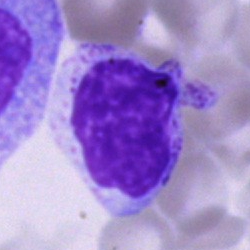
Morphology consistent with a lymphocyte.